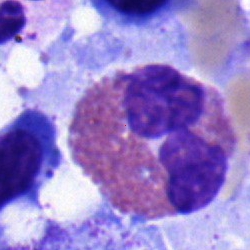
Classification — eosinophilic granulocyte.